Peripheral blood film — 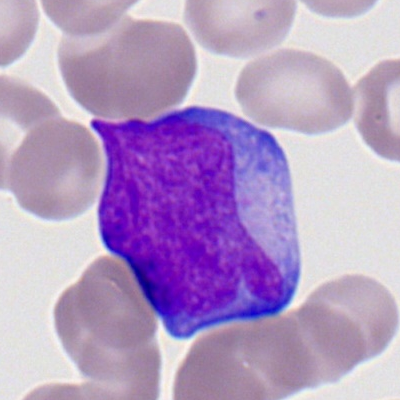

Morphology consistent with a myeloblast.